Bone marrow aspirate smear. May-Grünwald-Giemsa stain
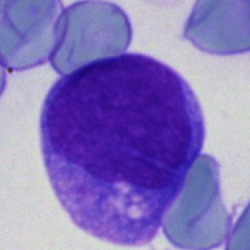
{"cell_type": "blast cell"}